Bone marrow smear; single-cell crop; brightfield, 40× oil-immersion objective — 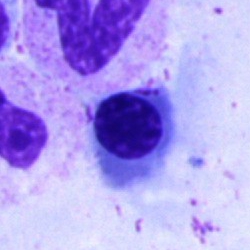Impression → erythroblast.